Bone marrow smear — 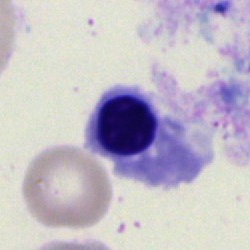Cell type: nucleated red blood cell.